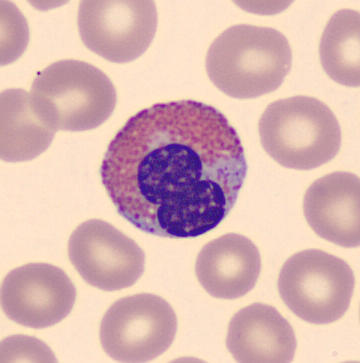 Identified as an eosinophil.

Preparation: Peripheral blood film.